250×250 · brightfield microscopy, 40× oil immersion · bone marrow aspirate smear:
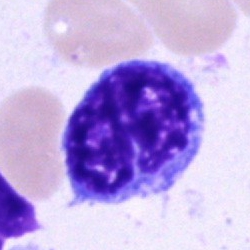 Morphological class = blast.